Bone marrow smear
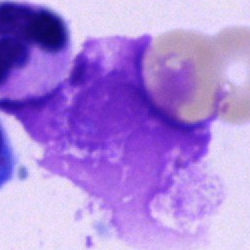 The classification is artefact.